MGG-stained. Image size 250×250. Bone marrow aspirate smear — 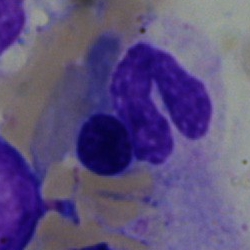Classification — neutrophil (band).